40× objective, oil immersion · bone marrow smear · single-cell crop
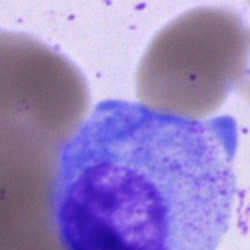 Classification — promyelocyte.